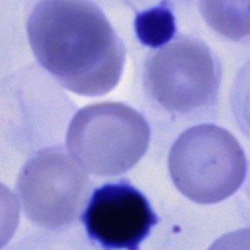

Morphology consistent with an unidentifiable cell.